Bone marrow aspirate smear · cropped around one cell: 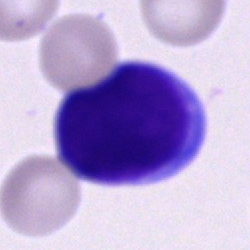 Q: What type of cell is this?
A: An unidentifiable cell.